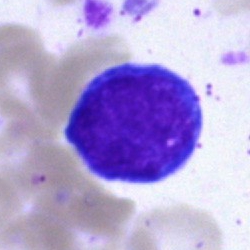

Specimen: bone marrow smear.
Morphological class: lymphocyte.
Lineage: lymphoid.